MGG-stained. Bone marrow aspirate smear.
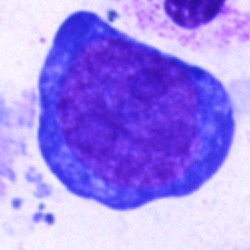Specimen: bone marrow smear.
Cell type: proerythroblast.
Lineage: erythroid.